MGG-stained; bone marrow smear; 250 by 250 pixels:
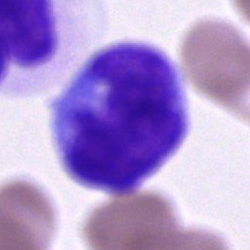

The cell shown is a monocyte.